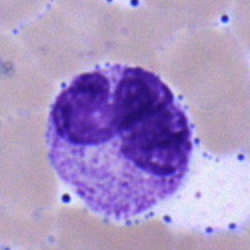 Cell type — neutrophil (segmented).